Cell of interest centered in the field; bone marrow aspirate smear:
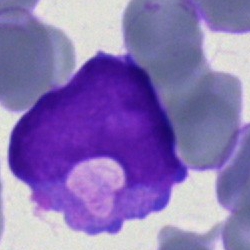

The classification is blast.